Bone marrow smear:
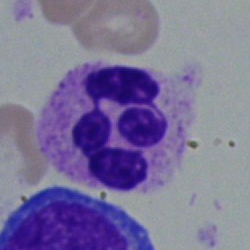 Morphology → segmented neutrophil.